Bone marrow smear:
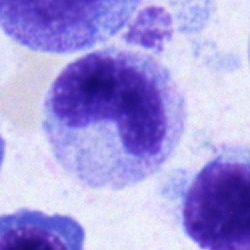Impression — metamyelocyte.